250×250 px · bone marrow smear
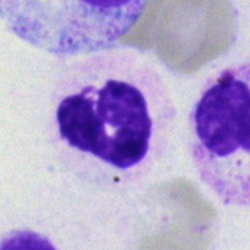 Cell: polymorphonuclear neutrophil.